Bone marrow aspirate smear — 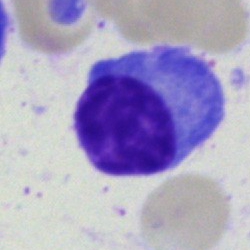 A plasmacyte.